Bone marrow smear · brightfield, 40× oil-immersion objective · cell of interest centered in the field: 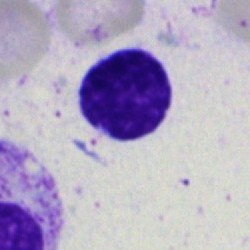

Lymphocyte.